Romanowsky-type stain; M8 digital microscope (Precipoint), 100× oil immersion; peripheral blood film — 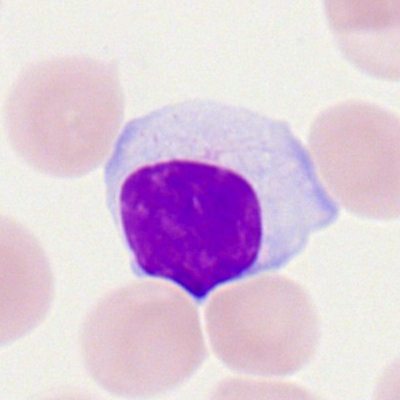Morphological class = typical lymphocyte.